250×250 px · bone marrow aspirate smear.
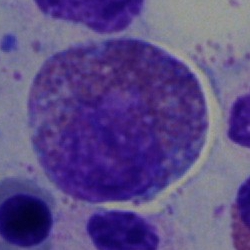

Q: Which cell type is shown here?
A: Eosinophil.